Bone marrow smear
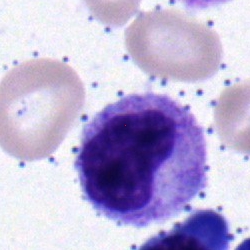

Cell = metamyelocyte.